Peripheral blood film
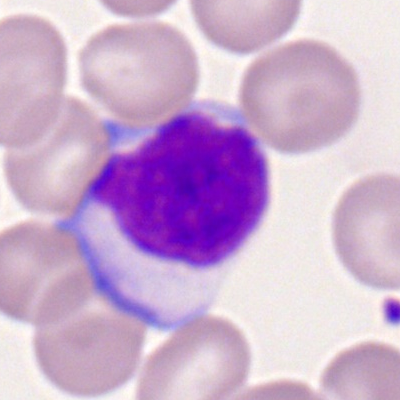Classification = lymphocyte.